Bone marrow smear:
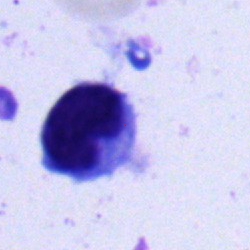Morphology → lymphocyte.